40× oil immersion · bone marrow smear: 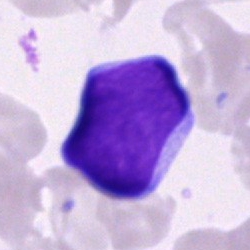
Cell = blast.